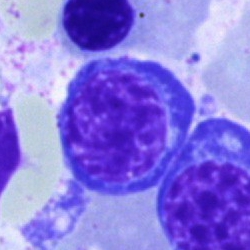Single-cell crop from a bone marrow smear: erythroblast.